May-Grünwald-Giemsa/Pappenheim stain. Bone marrow aspirate smear. 250 by 250 pixels:
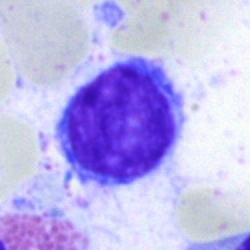

The cell shown is a lymphocyte.